Bone marrow smear · field centered on one cell.
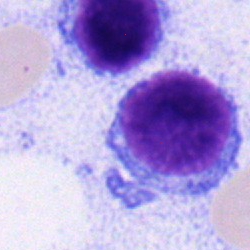Cell = lymphocyte.